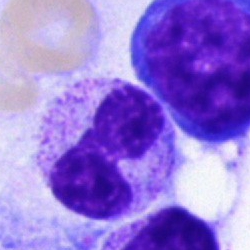

Impression → polymorphonuclear neutrophil.